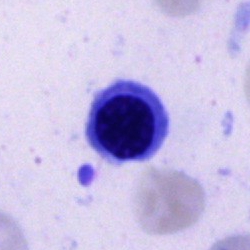Impression — nucleated red blood cell.